Bone marrow smear — 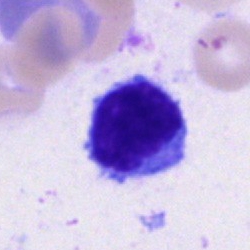 The cell shown is a lymphocyte.